Bone marrow smear; brightfield microscopy, 40× oil immersion.
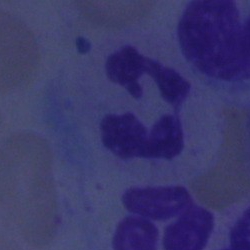
Classification: neutrophil (segmented).